Bone marrow aspirate smear; May-Grünwald-Giemsa stain; 40× objective, oil immersion: 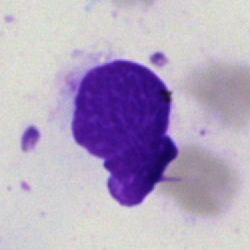
Morphology consistent with an artefact.